250×250 · bone marrow aspirate smear · brightfield, 40× oil-immersion objective: 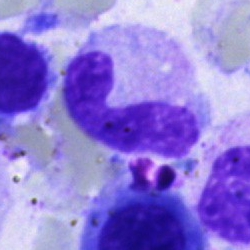 Cell type — neutrophil (band).